Brightfield, 40× oil-immersion objective; bone marrow aspirate smear: 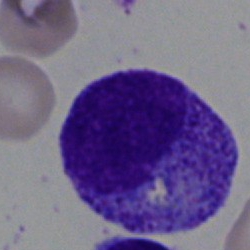
A progranulocyte.